Bone marrow aspirate smear · brightfield, 40× oil-immersion objective — 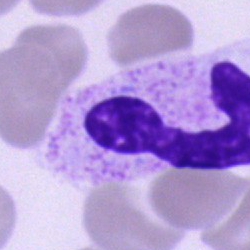
Morphological class: band neutrophil.